Bone marrow smear — 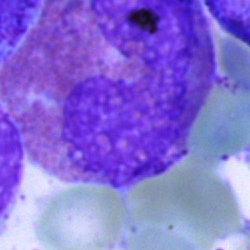Q: What cell is this?
A: An eosinophilic granulocyte.